Bone marrow smear; single-cell crop — 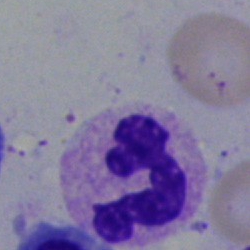

This is a segmented neutrophil.